Peripheral blood film
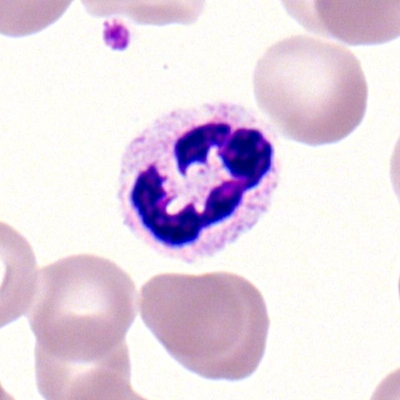 Classification — segmented neutrophil.